Bone marrow smear; field centered on one cell; image size 250×250
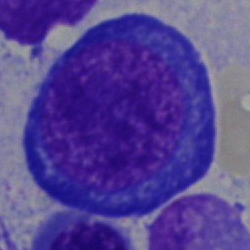Specimen: bone marrow smear.
Classification: nucleated red cell.
Lineage: erythroid.